Bone marrow smear; brightfield, 40× oil-immersion objective; 250×250: 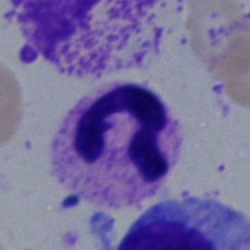 Morphological class = polymorphonuclear neutrophil.